Bone marrow smear.
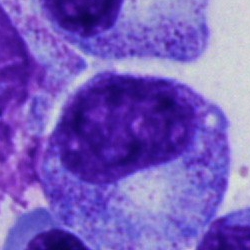

Specimen: bone marrow aspirate smear.
Cell type: promyelocyte.
Lineage: myeloid.